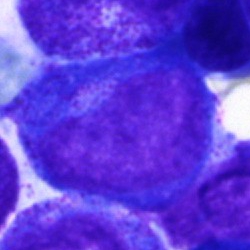 Specimen: bone marrow smear.
Cell: pronormoblast.
Lineage: erythroid.